Bone marrow aspirate smear; brightfield, 40× oil-immersion objective:
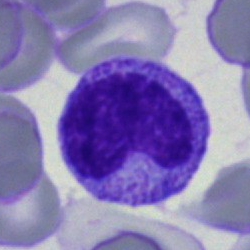Specimen: bone marrow aspirate smear.
Cell: metamyelocyte.
Lineage: myeloid.